Bone marrow aspirate smear.
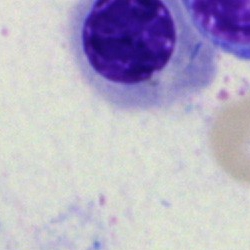
Morphology consistent with a normoblast.